Bone marrow aspirate smear
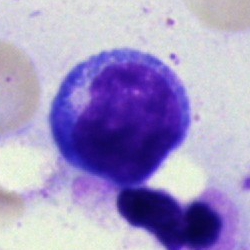Morphological class — lymphocyte.